Cropped around one cell; bone marrow smear:
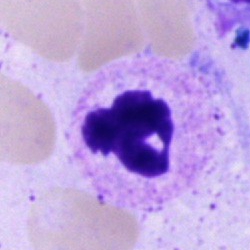
Morphology → polymorphonuclear neutrophil.